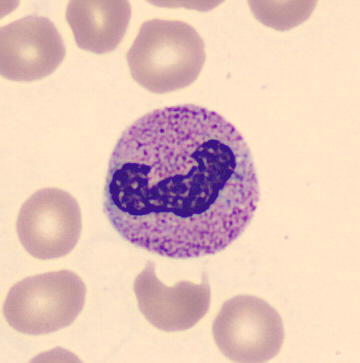Specimen: peripheral blood film.
Cell type: band-form neutrophil.